Bone marrow aspirate smear — 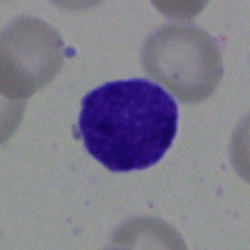 Q: Identify the cell.
A: It is a lymphocyte.